Bone marrow aspirate smear — 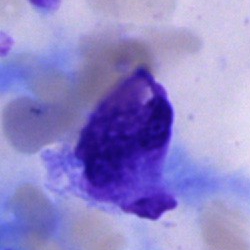
Classification — artifact.